Peripheral blood smear: 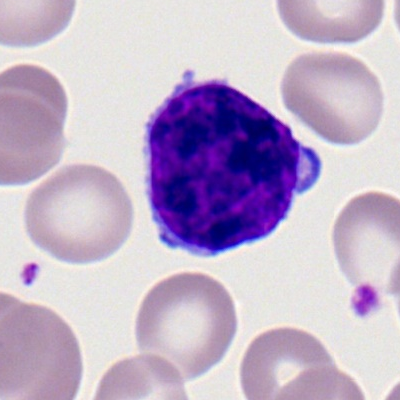

A typical lymphocyte.